Bone marrow aspirate smear — 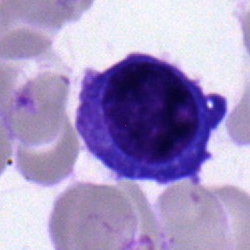
Specimen: bone marrow aspirate smear.
Morphological class: plasma cell.
Lineage: lymphoid.